Image size 250×250. Bone marrow smear
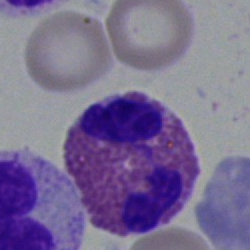

Morphological class: eosinophilic granulocyte.